250×250 px; bone marrow aspirate smear.
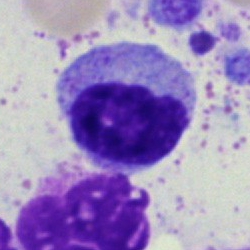 Cell at the center identified as a myelocyte.